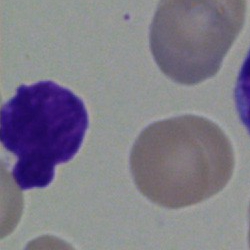Single-cell crop from a bone marrow smear: artefact.